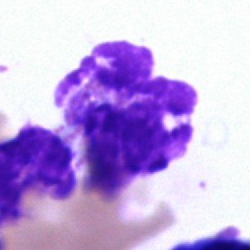Classification — artefact.